Bone marrow smear; 250×250:
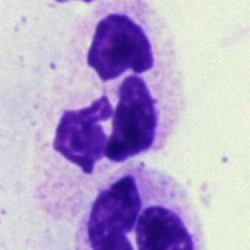 The cell is segmented neutrophil.